Cropped around one cell · bone marrow smear:
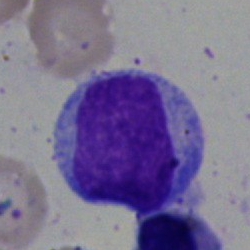 {"cell_type": "lymphocyte", "lineage": "lymphoid"}